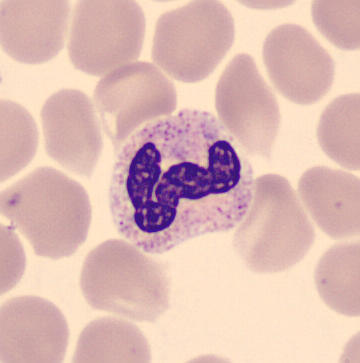Q: What is the morphological classification of this cell?
A: This is a band neutrophil.